Brightfield, 40× oil-immersion objective. 250 by 250 pixels. Bone marrow smear:
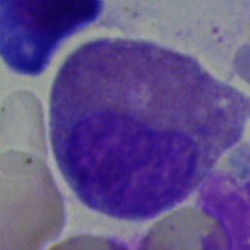Impression → eosinophil.